Bone marrow smear; cropped around one cell
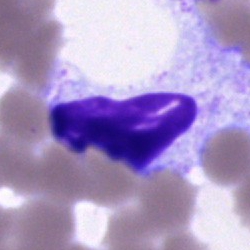
Impression → artefact.